Bone marrow smear.
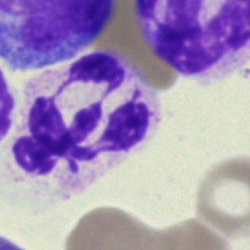
Classification = neutrophil (segmented).